Bone marrow aspirate smear: 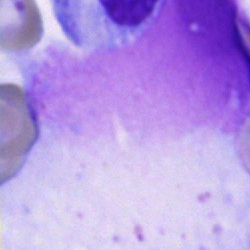
{"cell_type": "artefact"}